Peripheral blood smear; M8 digital microscope (Precipoint), 100× oil immersion; image size 400×400
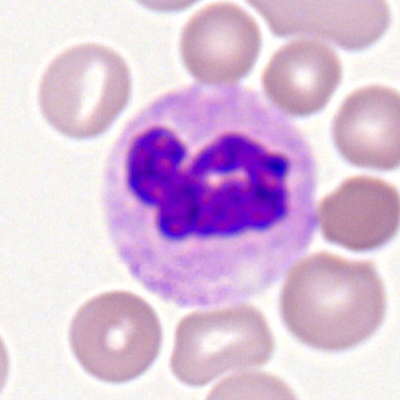
Specimen: peripheral blood film.
Cell type: neutrophil (segmented).
Lineage: myeloid.